Peripheral blood film.
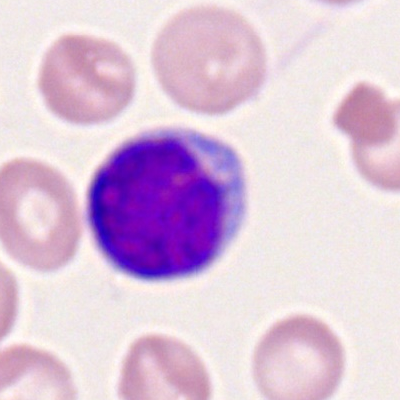
Impression → lymphocyte.